Bone marrow aspirate smear:
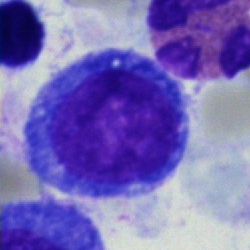Morphological class — blast cell.